M8 digital microscope (Precipoint), 100× oil immersion · peripheral blood film · 400×400.
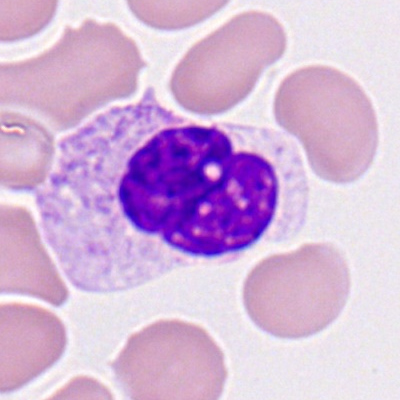

Cell type = polymorphonuclear neutrophil.